Bone marrow smear.
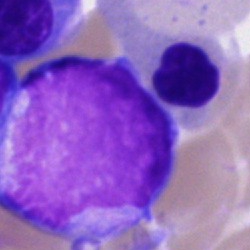 Q: What is shown here?
A: A blast.